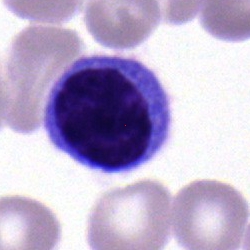 The cell shown is a lymphocyte.